Peripheral blood film; 100× oil immersion, 14.14 px/µm
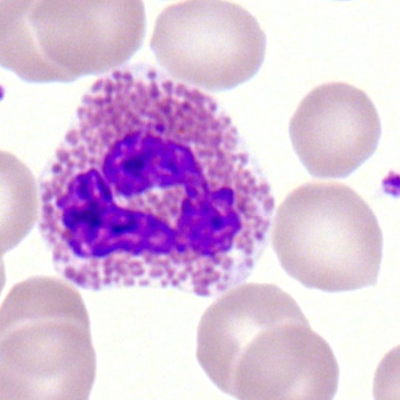

Q: What is shown here?
A: Eosinophilic granulocyte.